Bone marrow smear: 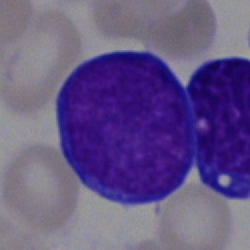
Cell at the center identified as a blast.